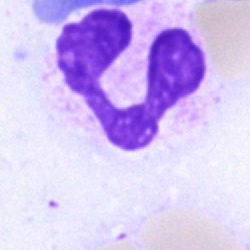
Q: What is the morphological classification of this cell?
A: Segmented neutrophil.